MGG-stained. Bone marrow aspirate smear.
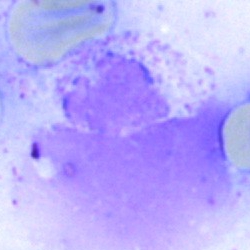Q: What is shown here?
A: Artifact.